Bone marrow smear; 40× oil immersion:
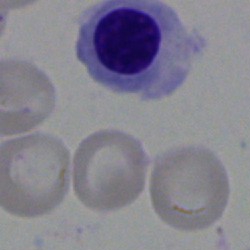 Specimen: bone marrow smear.
Morphological class: normoblast.